Peripheral blood film — 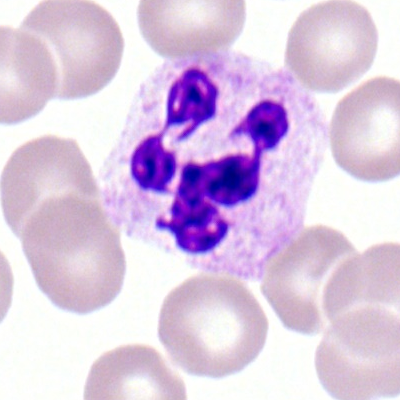 This is a neutrophil (segmented).